Bone marrow aspirate smear · MGG-stained · 250 by 250 pixels.
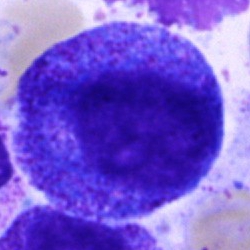

The cell shown is a progranulocyte.